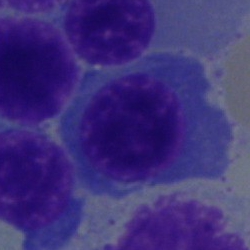

Cell: nucleated red blood cell.